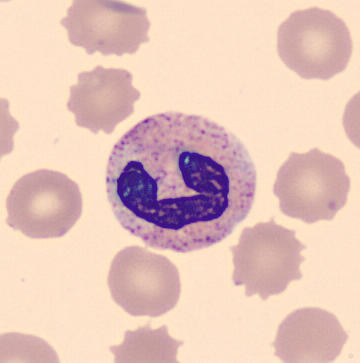

Q: What cell is this?
A: It is a band neutrophil.
Acquisition: Peripheral blood film. Image size 360×363.